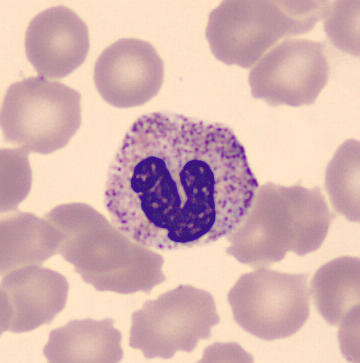 Cell at the center identified as a neutrophil (segmented).